Bone marrow smear; May-Grünwald-Giemsa stain.
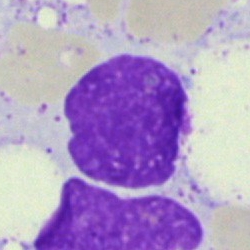

Q: What is shown here?
A: This is an artifact.